Bone marrow smear: 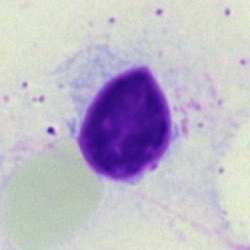

Specimen: bone marrow aspirate smear.
Cell: artifact.